Bone marrow smear
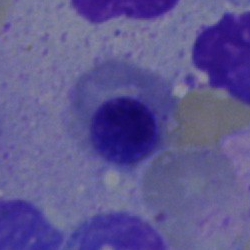

A nucleated red blood cell.